Bone marrow smear. 40× oil immersion. 250 by 250 pixels — 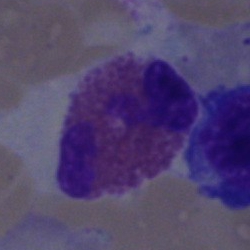

Classification = eosinophil.